May-Grünwald-Giemsa/Pappenheim stain; 250×250 px; bone marrow smear — 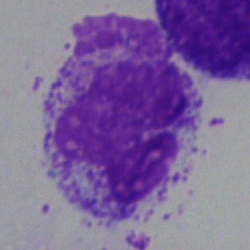 An artifact.